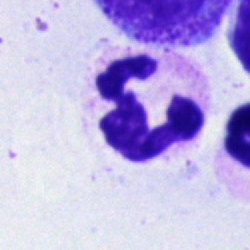 Specimen: bone marrow smear.
Cell type: neutrophil (segmented).
Lineage: myeloid.